Bone marrow smear: 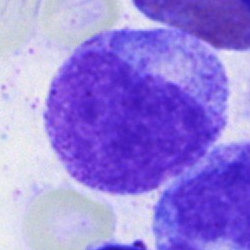 Cell — promyelocyte.